Cropped around one cell; bone marrow aspirate smear; 250×250 — 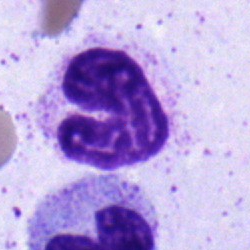
Classification = stab cell.